Peripheral blood film: 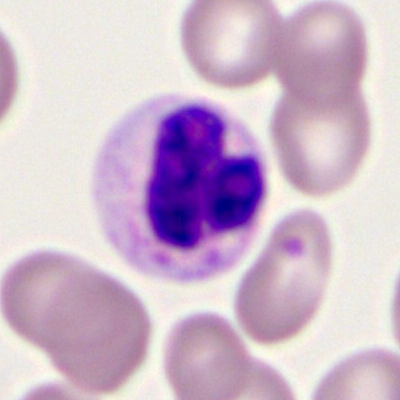 Morphology consistent with a neutrophil (segmented).